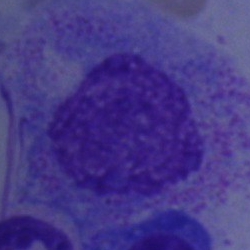
Morphological class = myelocyte.